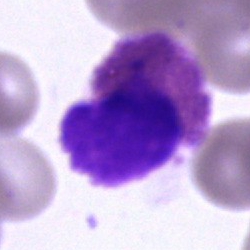This is a hairy cell.